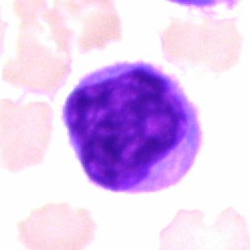 Specimen: bone marrow aspirate smear.
Cell: lymphocyte.